Bone marrow aspirate smear:
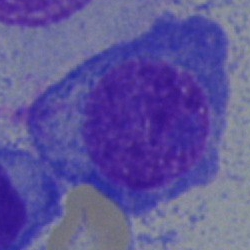

Cell type = plasmacyte.